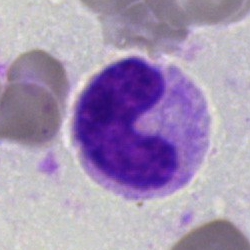 Band neutrophil.